Bone marrow smear · single-cell crop · brightfield, 40× oil-immersion objective: 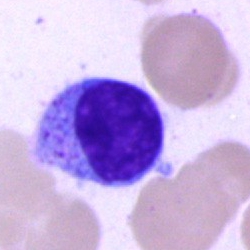
Cell = lymphocyte.